Bone marrow smear.
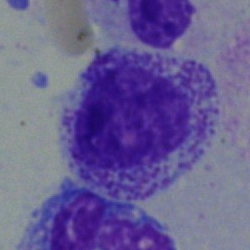

Specimen: bone marrow aspirate smear.
Cell: myelocyte.